Bone marrow aspirate smear.
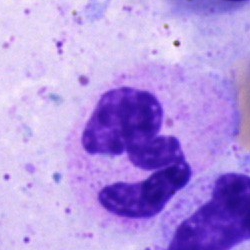

Specimen: bone marrow smear.
Cell: neutrophil (segmented).